40× oil immersion; bone marrow smear:
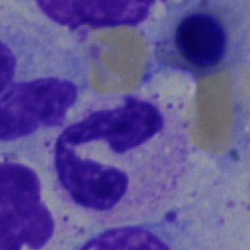Showing a neutrophil (segmented).